May-Grünwald-Giemsa/Pappenheim stain; bone marrow aspirate smear
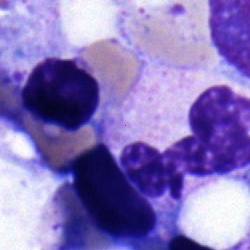

The cell shown is a segmented neutrophil.